40× objective, oil immersion; bone marrow aspirate smear.
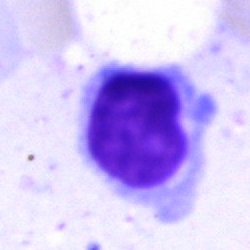The cell shown is a lymphocyte.